Bone marrow smear
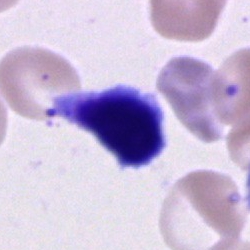

Cell type — lymphocyte.